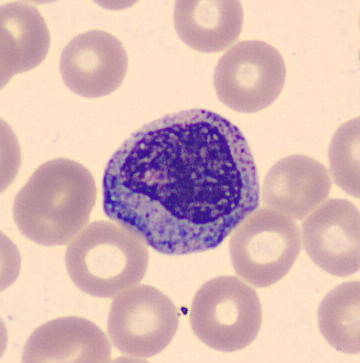Acquisition: Peripheral blood film. The cell is metamyelocyte.